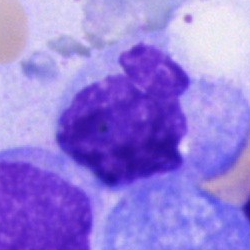Morphology → unidentifiable cell.